Cell of interest centered in the field · brightfield, 100× oil-immersion objective · peripheral blood film:
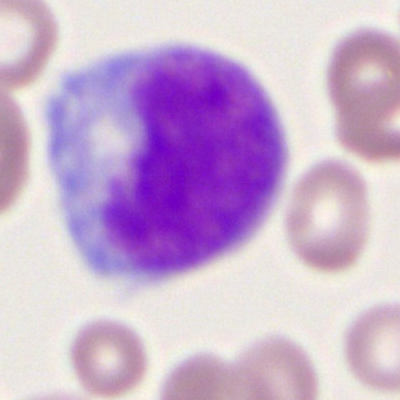Monocyte.